Brightfield, 40× oil-immersion objective · bone marrow smear · field centered on one cell.
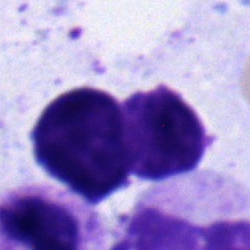
A nucleated red cell.